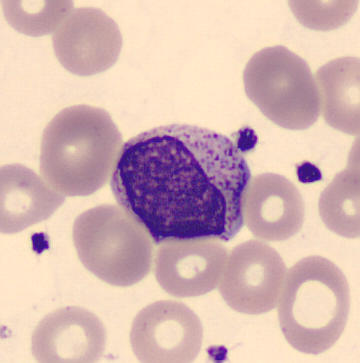
Cell — myelocyte.